Image size 250×250; bone marrow smear — 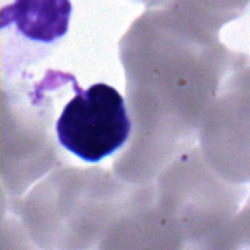 Impression — lymphocyte.